Bone marrow aspirate smear. Field centered on one cell. 250×250.
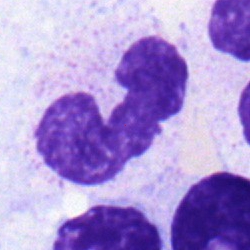
Morphology consistent with a band-form neutrophil.